Bone marrow aspirate smear.
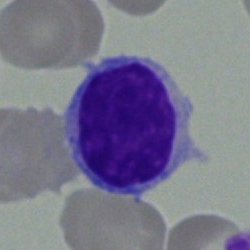

Specimen: bone marrow smear.
Cell type: lymphocyte.